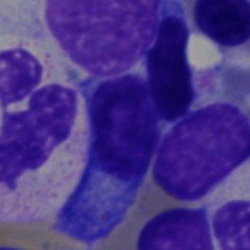

A plasmacyte.